250×250. Bone marrow smear.
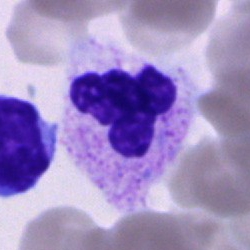 This is a polymorphonuclear neutrophil.